Bone marrow smear; image size 250×250: 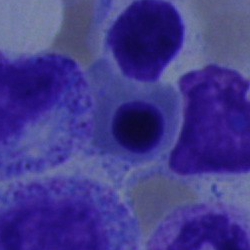
This is a nucleated red cell.